40× objective, oil immersion; bone marrow smear:
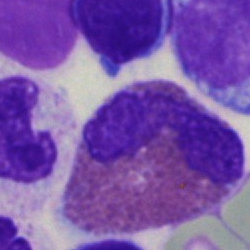
Q: What type of cell is this?
A: Eosinophil.